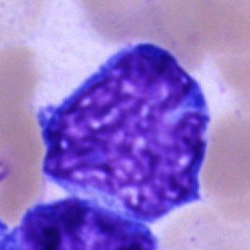
Q: What cell is this?
A: Blast.